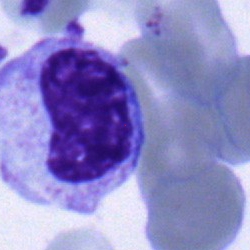

Morphology consistent with a metamyelocyte.